Field centered on one cell; bone marrow smear — 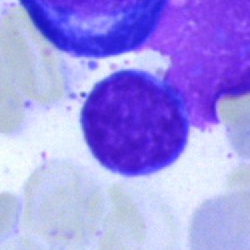 Specimen: bone marrow smear.
Cell: lymphocyte.